Bone marrow aspirate smear
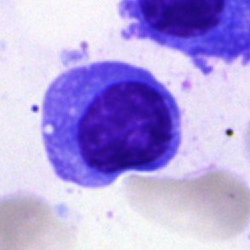This is a plasmacyte.